Pappenheim-stained; bone marrow aspirate smear; 40× objective, oil immersion: 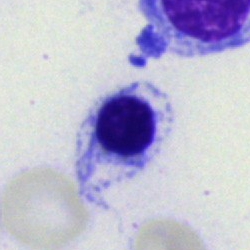

{"cell_type": "erythroblast"}